Bone marrow aspirate smear. Pappenheim-stained: 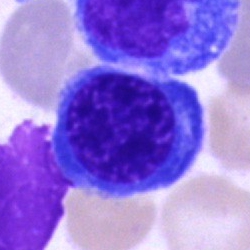 Nucleated red cell.